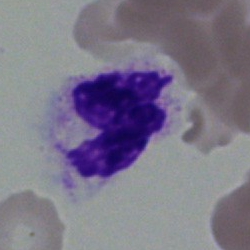Specimen: bone marrow smear.
Morphological class: segmented neutrophil.